Bone marrow smear.
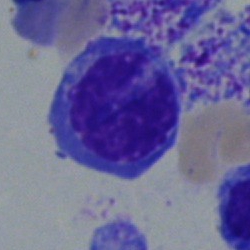This is a nucleated red cell.